Bone marrow smear.
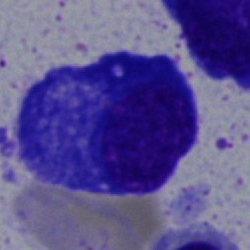

Morphology consistent with a plasma cell.